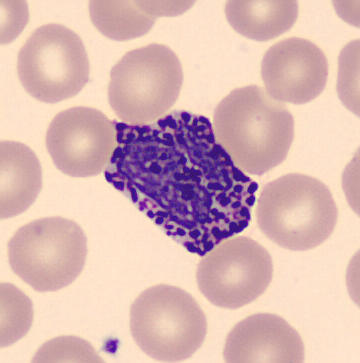Classification — basophilic granulocyte.
MGG stain; peripheral blood film.